Bone marrow aspirate smear.
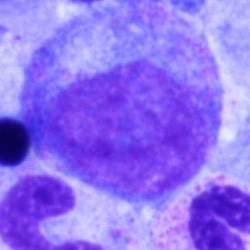
Morphology — progranulocyte.